Bone marrow aspirate smear
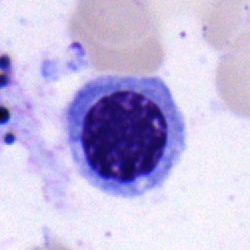Impression → erythroblast.